Bone marrow aspirate smear.
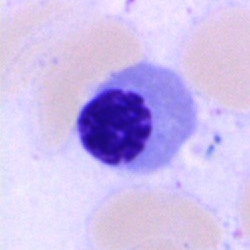 The cell type is nucleated red blood cell.